Bone marrow smear. 40× oil immersion — 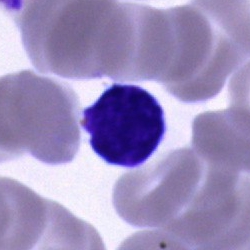 Showing a lymphocyte.